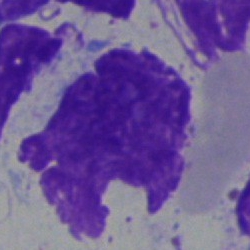

The cell shown is an artifact.